Field centered on one cell; bone marrow aspirate smear:
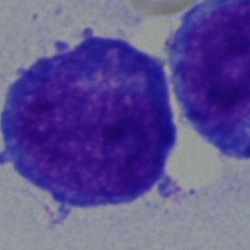
Cell type — blast cell.